Bone marrow smear. Cropped around one cell — 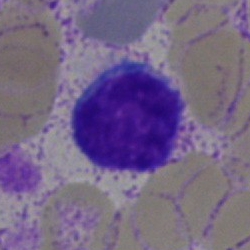 A lymphocyte.